Bone marrow aspirate smear.
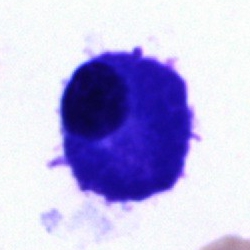Q: What cell is this?
A: It is a plasmacyte.